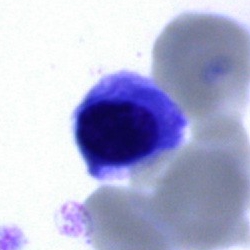Impression → nucleated red cell.